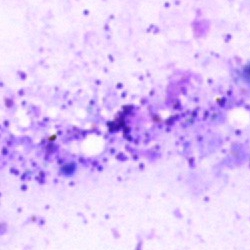

Classification = artifact.